Cell of interest centered in the field; peripheral blood smear — 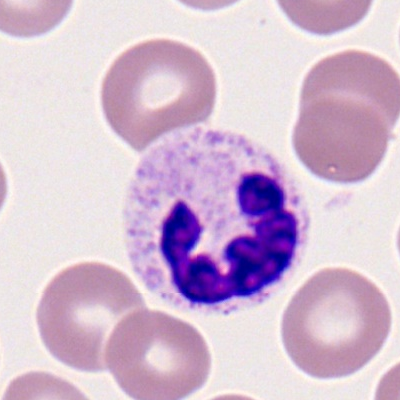

Cell — polymorphonuclear neutrophil.